Bone marrow aspirate smear; 40× oil immersion — 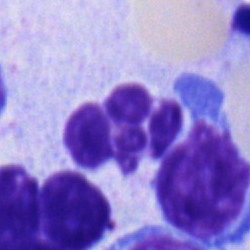

Morphology consistent with a segmented neutrophil.